Peripheral blood film
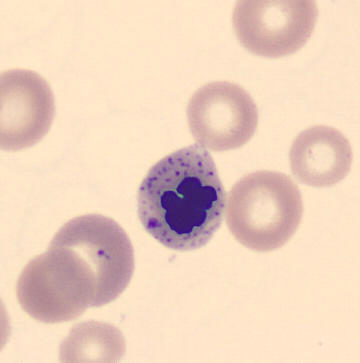 Identified as a nucleated red cell.